Bone marrow aspirate smear — 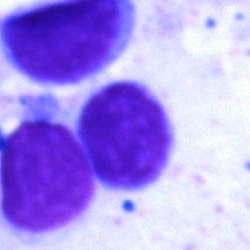

Specimen: bone marrow smear.
Classification: lymphocyte.
Lineage: lymphoid.